Bone marrow aspirate smear
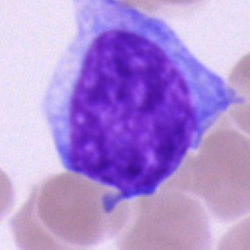

Morphology consistent with a blast.